Bone marrow smear.
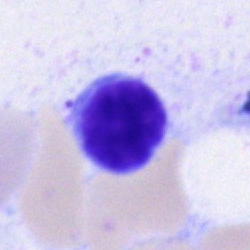

Cell — lymphocyte.